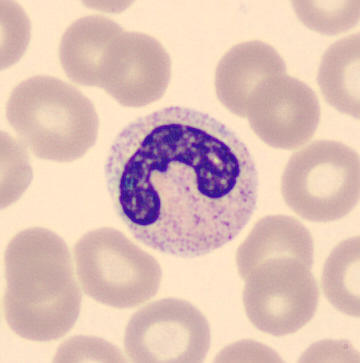Specimen: peripheral blood film.
Classification: band neutrophil.